Bone marrow aspirate smear.
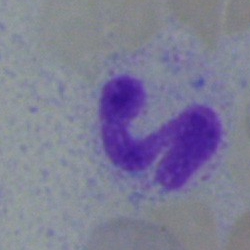
Specimen: bone marrow smear.
Morphological class: neutrophil (segmented).